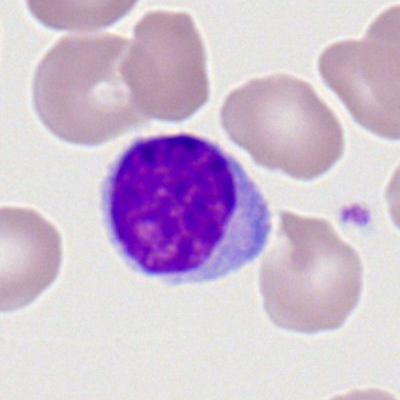

Morphology → lymphocyte.